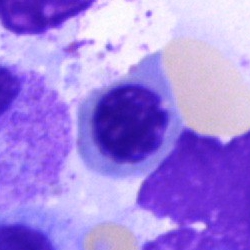 The morphological class is nucleated red cell.